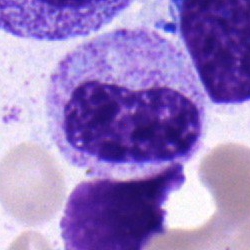 Specimen: bone marrow aspirate smear.
Cell type: metamyelocyte.